Bone marrow aspirate smear
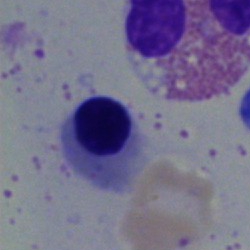

Cell type — normoblast.